Bone marrow aspirate smear
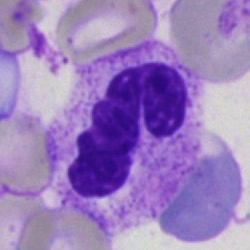

The cell type is polymorphonuclear neutrophil.